Bone marrow aspirate smear — 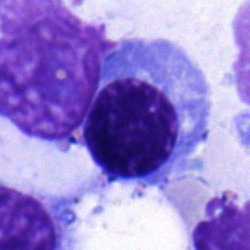Q: What cell is this?
A: Myelocyte.